Bone marrow smear.
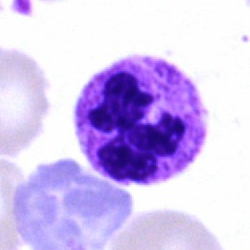 The cell shown is a polymorphonuclear neutrophil.